Bone marrow smear. 250×250 px. Brightfield, 40× oil-immersion objective: 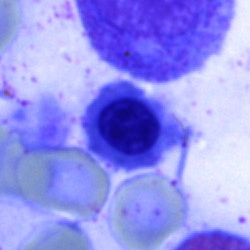

Morphological class: nucleated red cell.